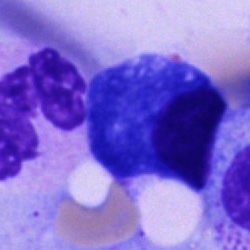

Specimen: bone marrow aspirate smear.
Cell: plasma cell.
Lineage: lymphoid.